Bone marrow smear.
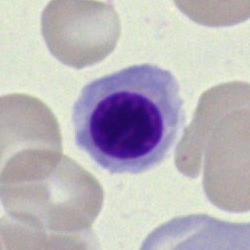

A normoblast.